Bone marrow smear. 250×250. Single-cell crop
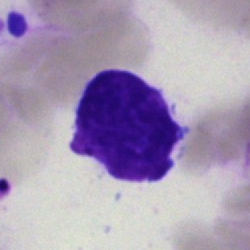Cell — artefact.